Bone marrow aspirate smear: 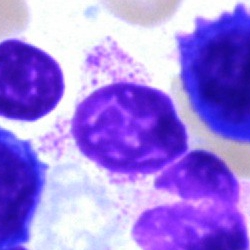Morphology — artefact.